Bone marrow aspirate smear. 40× objective, oil immersion:
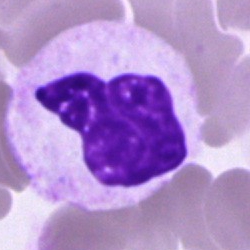 Specimen: bone marrow smear.
Classification: neutrophil (segmented).
Lineage: myeloid.